Cell of interest centered in the field · bone marrow smear — 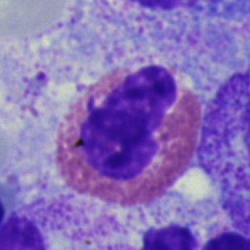
The classification is eosinophil.